Bone marrow smear: 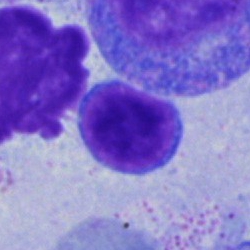
Q: Which cell type is shown here?
A: Lymphocyte.